Bone marrow smear — 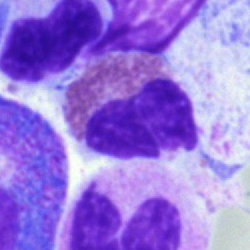Morphology — eosinophilic granulocyte.